Bone marrow smear. Brightfield, 40× oil-immersion objective: 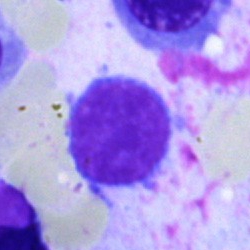

Specimen: bone marrow aspirate smear.
Cell: lymphocyte.